Bone marrow aspirate smear — 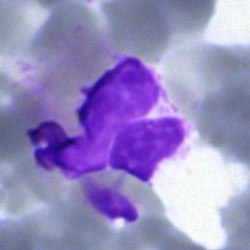Showing an artefact.